Pappenheim-stained · bone marrow smear: 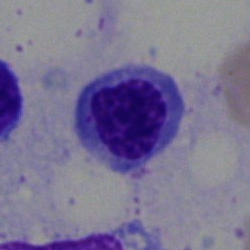 Q: Identify the cell.
A: Nucleated red blood cell.